Bone marrow aspirate smear; brightfield, 40× oil-immersion objective.
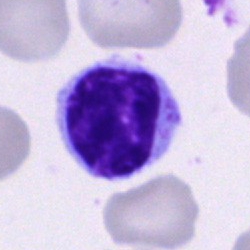
{"cell_type": "lymphocyte", "lineage": "lymphoid"}